Bone marrow smear:
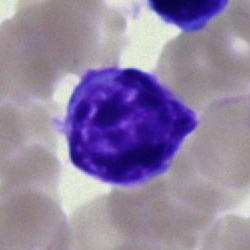
This is a lymphocyte.